250×250 · bone marrow aspirate smear — 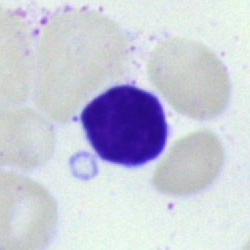

Q: What cell is this?
A: A lymphocyte.